Peripheral blood film: 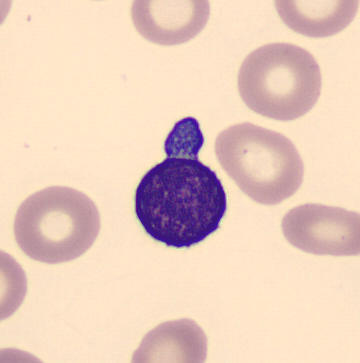 Morphology consistent with a lymphocyte.